Bone marrow aspirate smear — 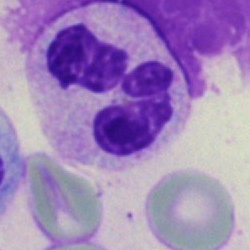 Cell at the center identified as a segmented neutrophil.